Bone marrow smear.
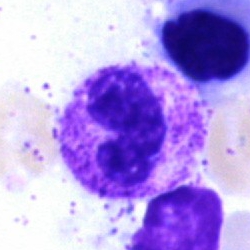Cell type = stab cell.